250×250. Bone marrow smear — 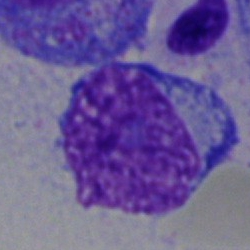 Cell type — lymphocyte.